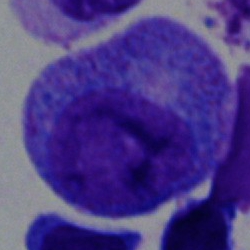

{"cell_type": "promyelocyte", "lineage": "myeloid"}